Cell of interest centered in the field · May-Grünwald-Giemsa/Pappenheim stain · bone marrow aspirate smear — 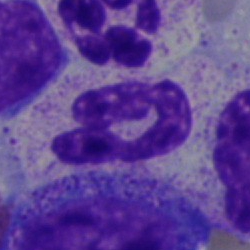Impression → segmented neutrophil.